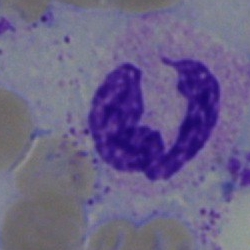 Impression — polymorphonuclear neutrophil.